Bone marrow aspirate smear; single-cell crop — 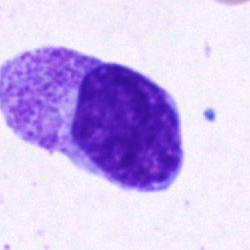This is a myelocyte.